Bone marrow aspirate smear; 250×250 px
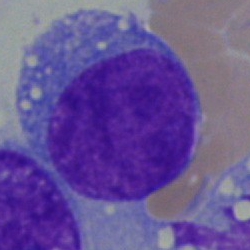 Cell type = blast.